Single-cell crop; bone marrow smear:
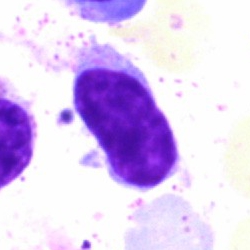Cell: lymphocyte.